Bone marrow smear. May-Grünwald-Giemsa stain.
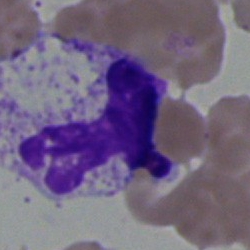

Specimen: bone marrow smear.
Classification: neutrophil (segmented).
Lineage: myeloid.